Romanowsky-stained. Peripheral blood film
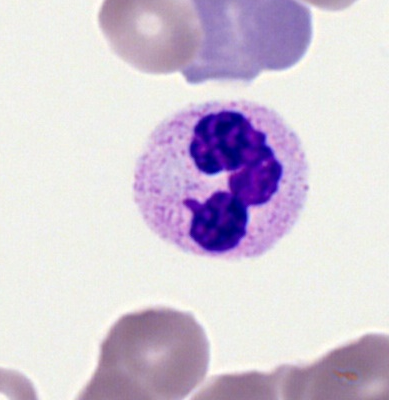

Morphology — polymorphonuclear neutrophil.